250×250; bone marrow smear — 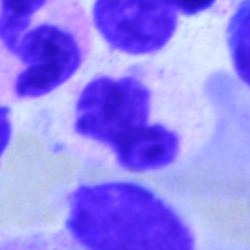
The classification is neutrophil (segmented).